Bone marrow aspirate smear.
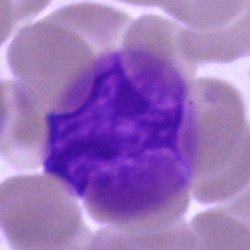Morphology → unidentifiable cell.